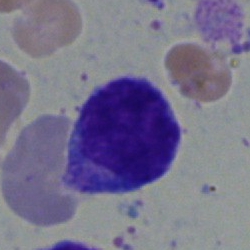

Specimen: bone marrow smear.
Classification: lymphocyte.